Bone marrow smear · May-Grünwald-Giemsa stain · brightfield, 40× oil-immersion objective.
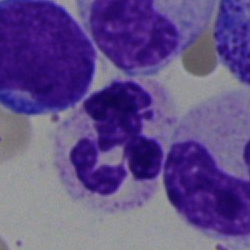

The cell shown is a polymorphonuclear neutrophil.